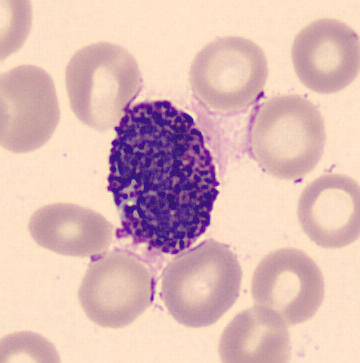
Showing a basophil.
Image: Cell of interest centered in the field · peripheral blood film.